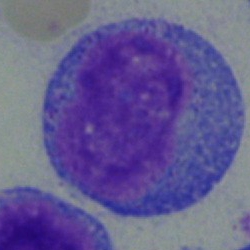The cell shown is a progranulocyte.